250×250 · cropped around one cell · bone marrow smear — 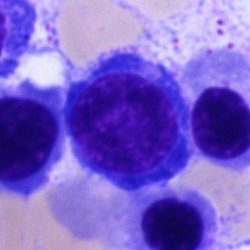

Q: Which cell type is shown here?
A: An erythroblast.